Field centered on one cell; bone marrow aspirate smear — 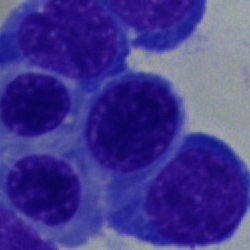
Morphological class = nucleated red blood cell.